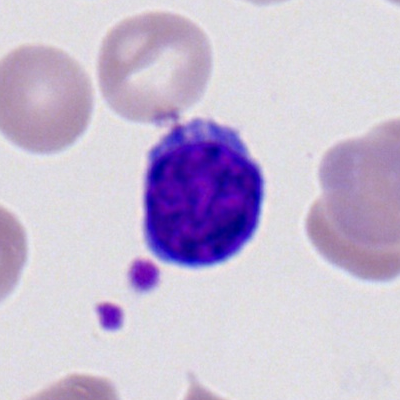

Cell type = lymphocyte.